Bone marrow smear.
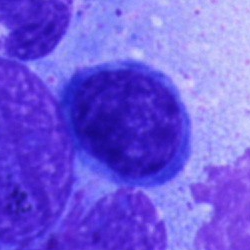
This is a lymphocyte.